Pappenheim-stained · bone marrow smear · single-cell crop
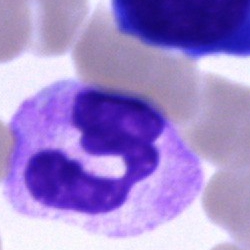

Specimen: bone marrow smear.
Cell type: neutrophil (segmented).